Bone marrow smear; Pappenheim-stained — 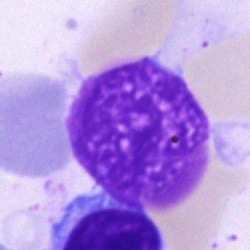Q: What is shown here?
A: This is an artifact.